Bone marrow smear: 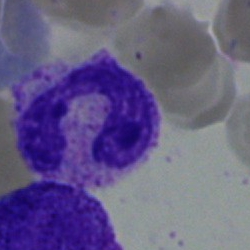

Band-form neutrophil.